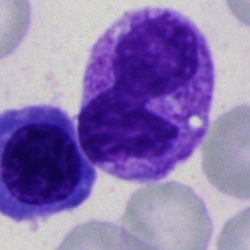

Impression → segmented neutrophil.